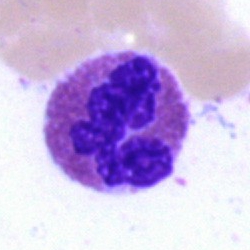Classification: eosinophil.